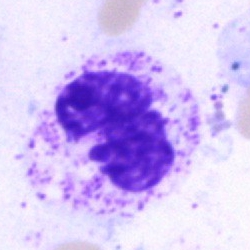

Cell at the center identified as a neutrophil (segmented).